Pappenheim-stained. Bone marrow smear. Brightfield, 40× oil-immersion objective:
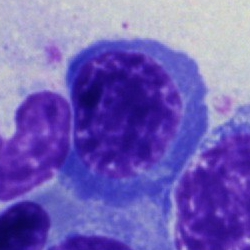

Q: Identify the cell.
A: It is an erythroblast.